Bone marrow smear; May-Grünwald-Giemsa/Pappenheim stain: 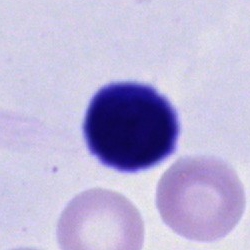 {"cell_type": "unidentifiable cell"}